Bone marrow aspirate smear
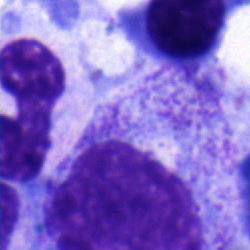Morphology consistent with a stab cell.